Bone marrow smear; single-cell crop
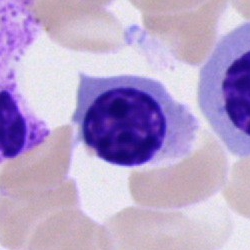 Cell = erythroblast.